Bone marrow smear — 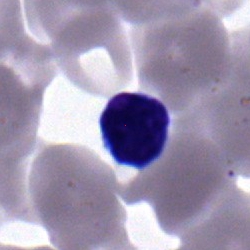 Morphological class — lymphocyte.